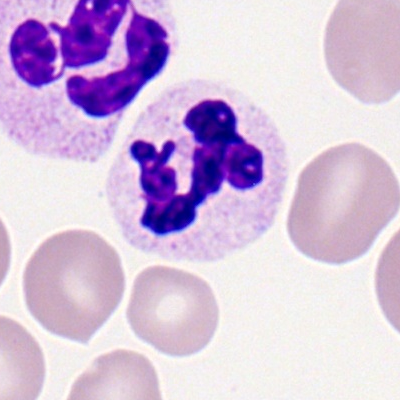

The cell shown is a segmented neutrophil.